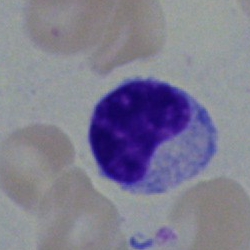
A metamyelocyte on a bone marrow smear.